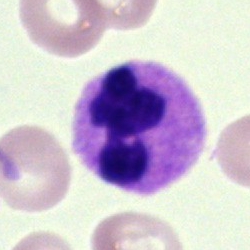 Impression → polymorphonuclear neutrophil.